Bone marrow smear.
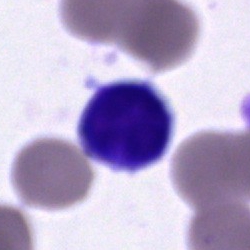

The cell type is lymphocyte.